Bone marrow aspirate smear:
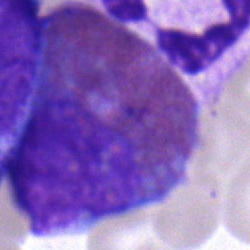
The cell shown is an eosinophil.